Single-cell crop · bone marrow smear · MGG-stained.
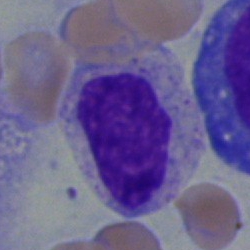
Impression → myelocyte.